Bone marrow aspirate smear
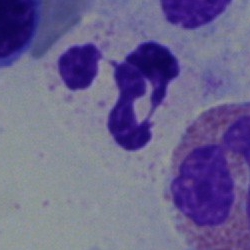Classification: segmented neutrophil.